250×250 · bone marrow aspirate smear — 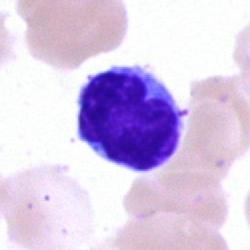Q: What is shown here?
A: Lymphocyte.